Bone marrow aspirate smear.
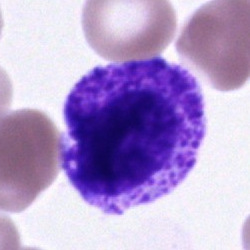
Impression — myelocyte.